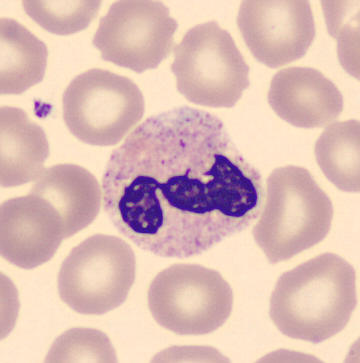

MGG-stained.

Specimen: peripheral blood smear.
Cell: polymorphonuclear neutrophil.
Lineage: myeloid.